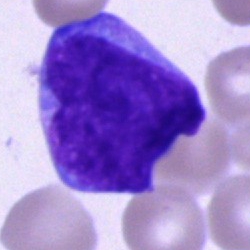 Q: What type of cell is this?
A: Blast.